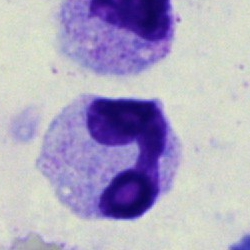
Q: What is the morphological classification of this cell?
A: This is a polymorphonuclear neutrophil.